250 by 250 pixels · bone marrow smear.
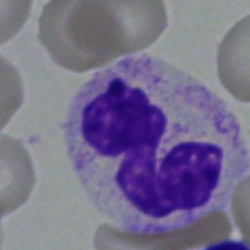The cell shown is a neutrophil (band).